Bone marrow aspirate smear.
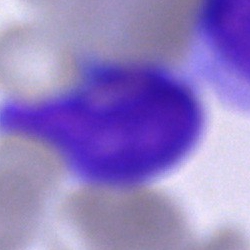
Morphology consistent with an unidentifiable cell.